Bone marrow smear. May-Grünwald-Giemsa stain.
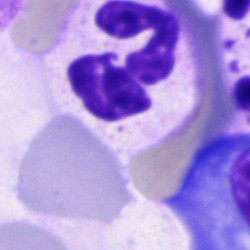
The cell shown is a polymorphonuclear neutrophil.